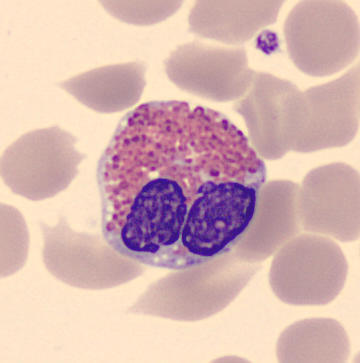
Image: Peripheral blood smear.

Morphological class: eosinophilic granulocyte.